May-Grünwald-Giemsa/Pappenheim stain. Bone marrow aspirate smear. Field centered on one cell:
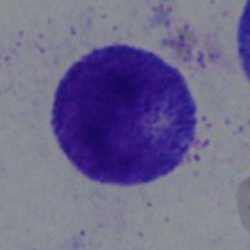 Q: Which cell type is shown here?
A: Promyelocyte.